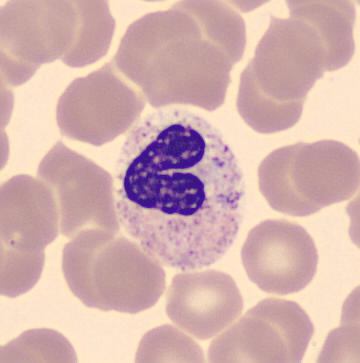
A band neutrophil. Peripheral blood film.